Bone marrow aspirate smear — 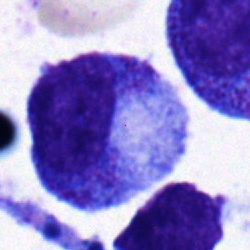Cell at the center identified as a metamyelocyte.